May-Grünwald-Giemsa/Pappenheim stain · bone marrow aspirate smear · 250×250 px
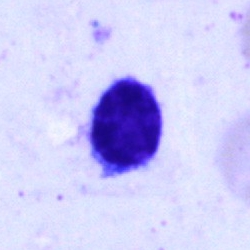Q: Identify the cell.
A: It is a lymphocyte.